Bone marrow smear. 250×250. May-Grünwald-Giemsa/Pappenheim stain: 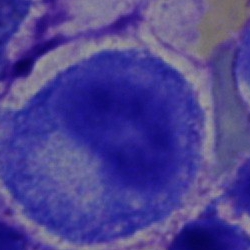

Progranulocyte.